Bone marrow aspirate smear: 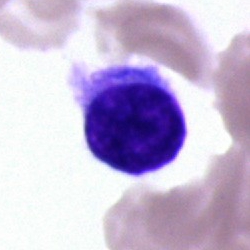Q: What is shown here?
A: Lymphocyte.